Bone marrow smear
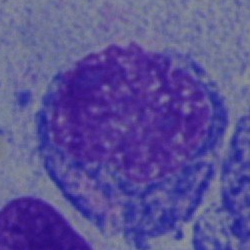
Classification = blast.